Bone marrow aspirate smear · brightfield microscopy, 40× oil immersion · 250 by 250 pixels.
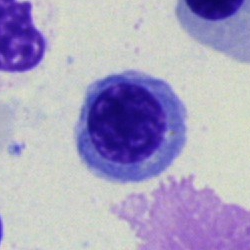 Morphology consistent with a normoblast.